Bone marrow aspirate smear.
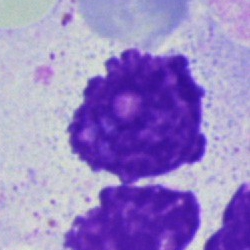An artefact.